250×250; May-Grünwald-Giemsa stain; bone marrow aspirate smear
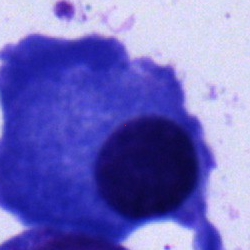

Q: What type of cell is this?
A: A plasma cell.